Peripheral blood smear:
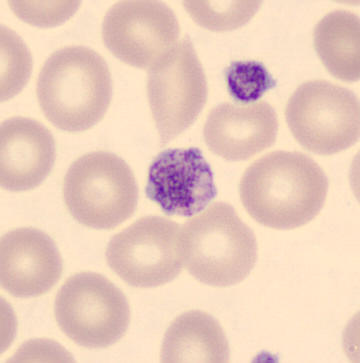

Q: What is shown here?
A: A platelet.